May-Grünwald-Giemsa/Pappenheim stain · cell of interest centered in the field · bone marrow aspirate smear: 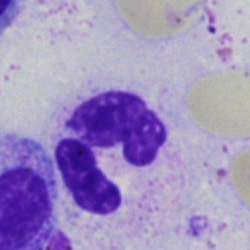
The cell type is neutrophil (segmented).